Bone marrow smear — 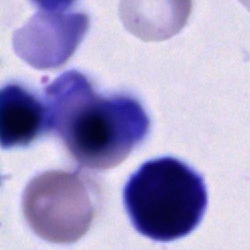
This is an unidentifiable cell.